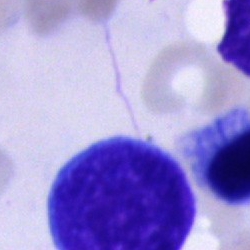Q: What is the morphological classification of this cell?
A: An unidentifiable cell.